Bone marrow aspirate smear: 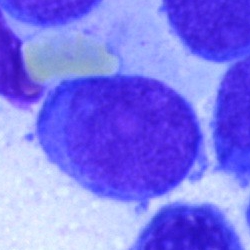
Morphology — blast.